Bone marrow smear · 40× objective, oil immersion · field centered on one cell:
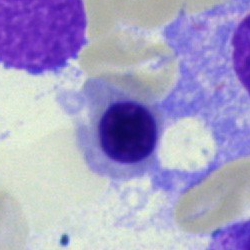
The cell shown is an erythroblast.